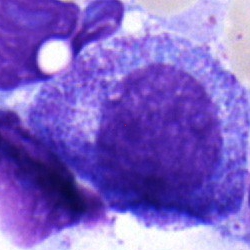

Morphology — progranulocyte.